Image size 250×250 · bone marrow aspirate smear — 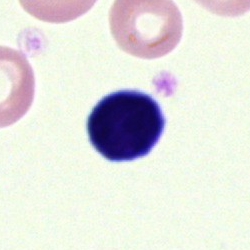 An artefact.